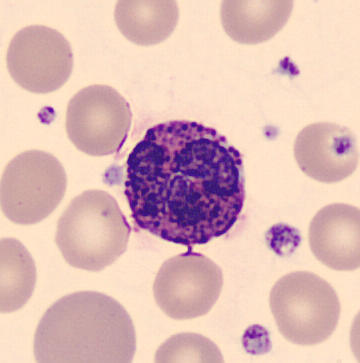

Specimen: peripheral blood smear.
Cell type: basophil.
Lineage: myeloid.